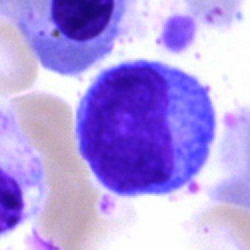

Q: Identify the cell.
A: Lymphocyte.